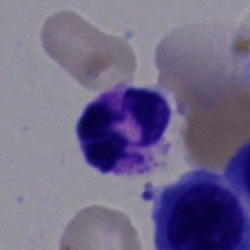{"cell_type": "neutrophil (segmented)"}